MGG-stained. Bone marrow aspirate smear. Brightfield, 40× oil-immersion objective:
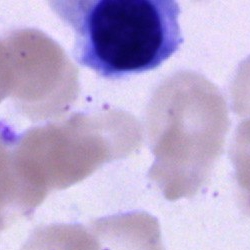 Cell = unidentifiable cell.